Cell of interest centered in the field; bone marrow smear: 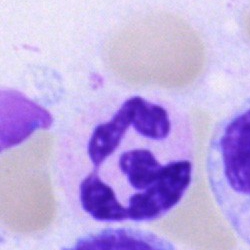

The cell shown is a polymorphonuclear neutrophil.